Bone marrow smear — 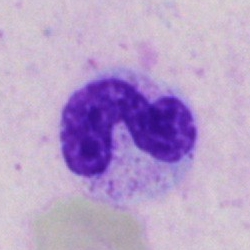

Classification — segmented neutrophil.